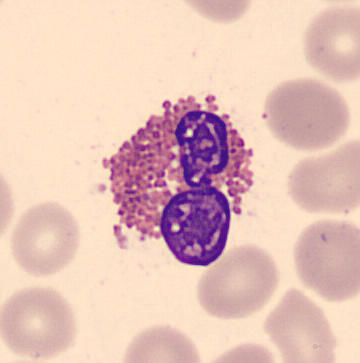

Image: Cropped around one cell. Peripheral blood smear.
{"cell_type": "eosinophil", "lineage": "myeloid"}